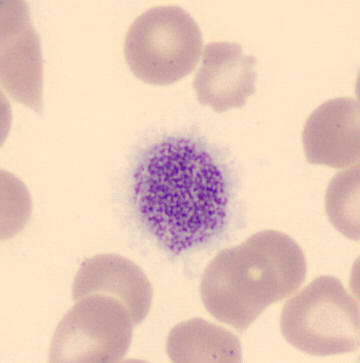
Q: What is this?
A: This is a thrombocyte.